Peripheral blood film
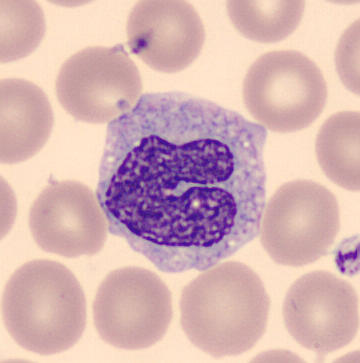
The cell shown is a monocyte.